Bone marrow aspirate smear
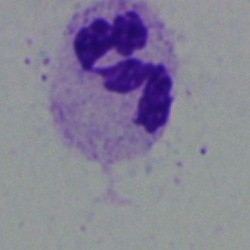 Cell type: segmented neutrophil.